May-Grünwald-Giemsa stain; bone marrow aspirate smear — 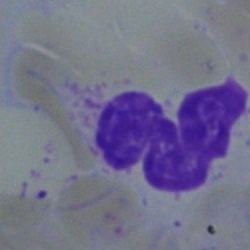A polymorphonuclear neutrophil.